Bone marrow smear. Cropped around one cell. 40× objective, oil immersion.
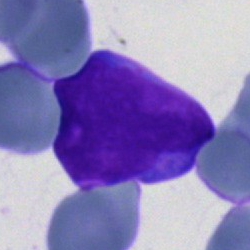Morphology consistent with a blast.